Bone marrow smear; 40× oil immersion
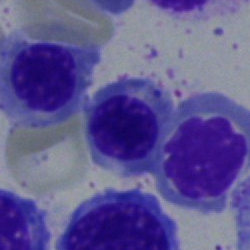

Showing a nucleated red cell.